Bone marrow aspirate smear — 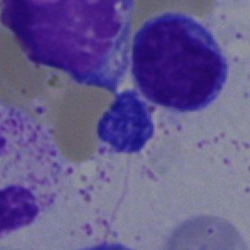The cell type is lymphocyte.